Bone marrow aspirate smear. Image size 250×250: 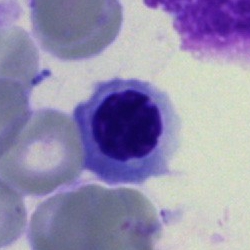
Impression — nucleated red cell.